Bone marrow smear — 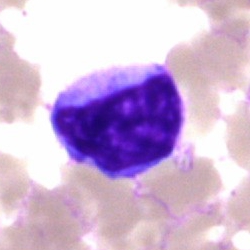 {"cell_type": "lymphocyte", "lineage": "lymphoid"}